May-Grünwald-Giemsa/Pappenheim stain. Bone marrow aspirate smear: 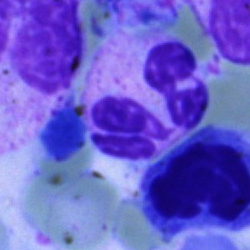 Cell type: neutrophil (segmented).